Bone marrow aspirate smear — 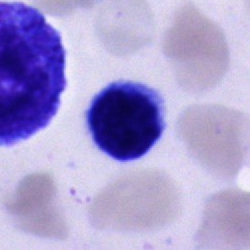 Cell type — unidentifiable cell.